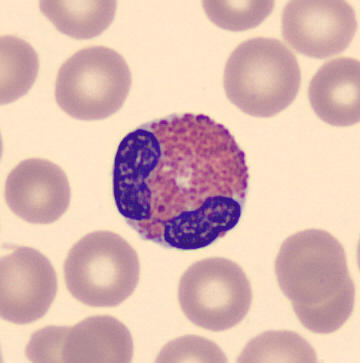 Acquisition: Peripheral blood smear; MGG-stained.

Identified as an eosinophilic granulocyte.